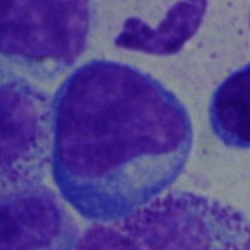Morphology → blast.